Bone marrow smear — 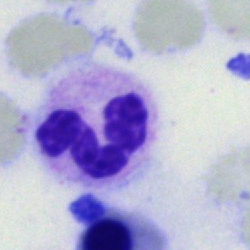
Showing a polymorphonuclear neutrophil.